Bone marrow aspirate smear.
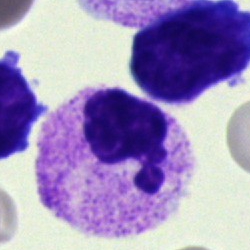Impression → neutrophil (segmented).